250×250. Bone marrow smear
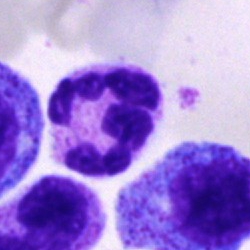 Morphological class — segmented neutrophil.